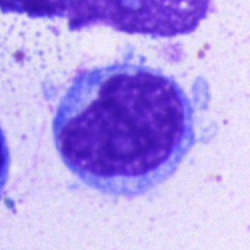

A lymphocyte on a bone marrow smear.